250 by 250 pixels · bone marrow smear:
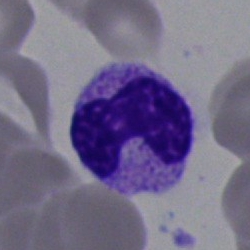

Q: What cell is this?
A: This is a stab cell.